Bone marrow smear:
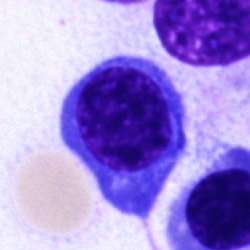 A nucleated red blood cell.